Cell of interest centered in the field. Bone marrow smear: 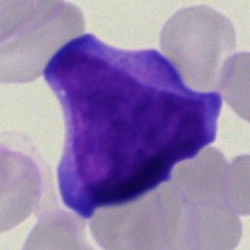
Showing a blast.